Romanowsky stain · peripheral blood smear.
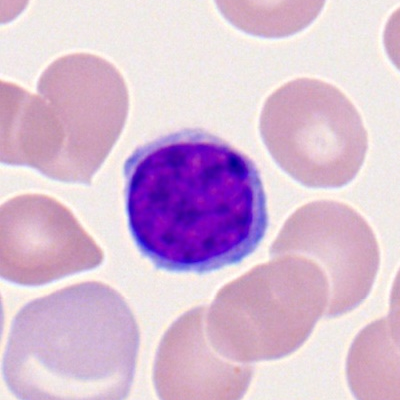
Q: What type of cell is this?
A: This is a lymphocyte.